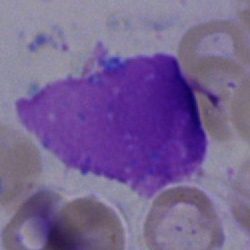
An artifact.